Bone marrow smear
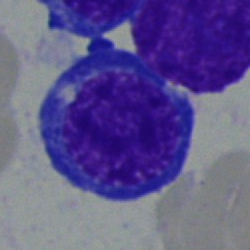

Nucleated red cell.